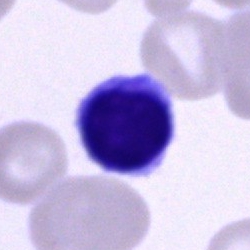

Single-cell crop from a bone marrow smear: lymphocyte.